Bone marrow smear. MGG-stained. Brightfield microscopy, 40× oil immersion: 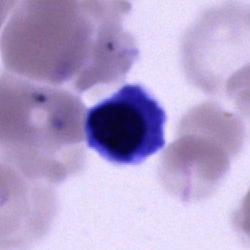Q: What is shown here?
A: It is an erythroblast.